Brightfield, 40× oil-immersion objective · cropped around one cell · bone marrow smear
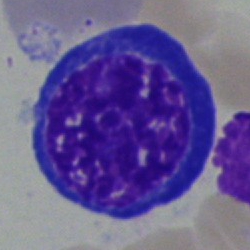 Morphology consistent with an erythroblast.